Cell of interest centered in the field. Bone marrow aspirate smear:
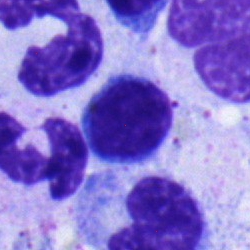
This is a lymphocyte.